Bone marrow smear:
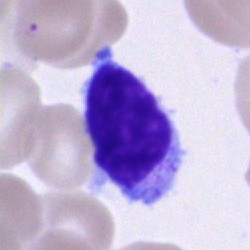A lymphocyte.